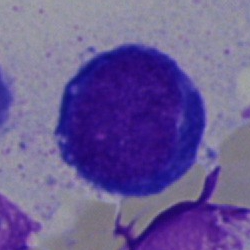 Morphology → erythroblast.